250×250 px; brightfield, 40× oil-immersion objective; bone marrow smear.
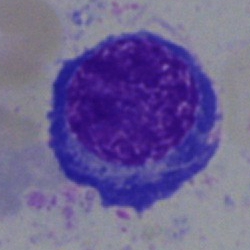

Cell type = erythroblast.